May-Grünwald-Giemsa/Pappenheim stain; bone marrow smear:
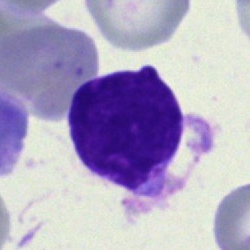 Q: What is shown here?
A: Artifact.